May-Grünwald-Giemsa/Pappenheim stain; field centered on one cell; bone marrow aspirate smear — 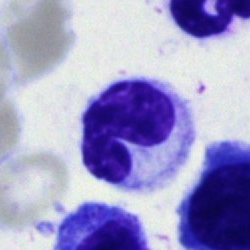 Specimen: bone marrow aspirate smear.
Classification: band-form neutrophil.